Peripheral blood smear; 100× oil immersion, 14.14 px/µm — 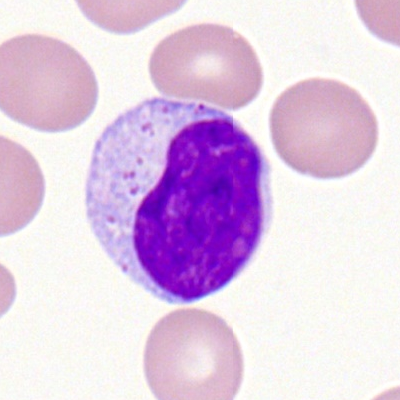

Specimen: peripheral blood film.
Morphological class: typical lymphocyte.